Bone marrow smear: 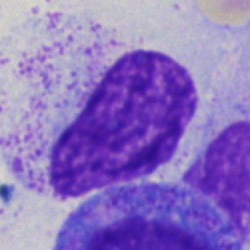
Q: Identify the cell.
A: A myelocyte.